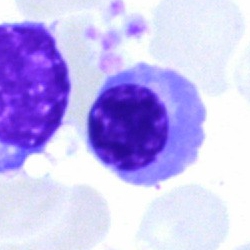Q: Which cell type is shown here?
A: It is an erythroblast.